Bone marrow smear · 250×250 px: 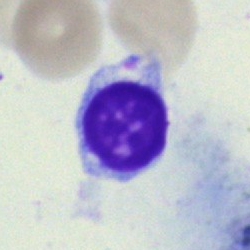

Cell = lymphocyte.